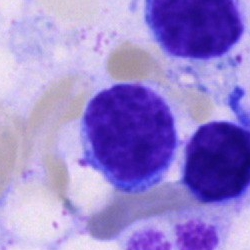
Impression → lymphocyte.